Bone marrow aspirate smear; 250 by 250 pixels — 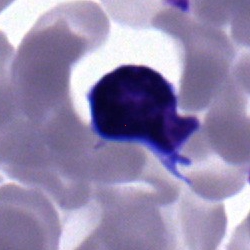 This is a lymphocyte.